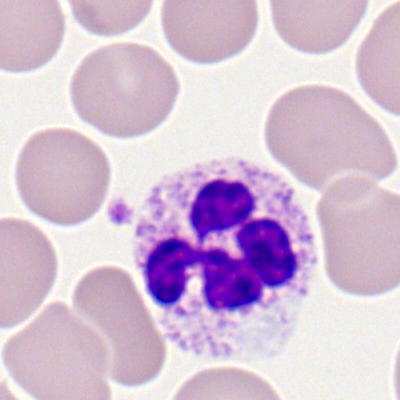

{"cell_type": "segmented neutrophil", "lineage": "myeloid"}